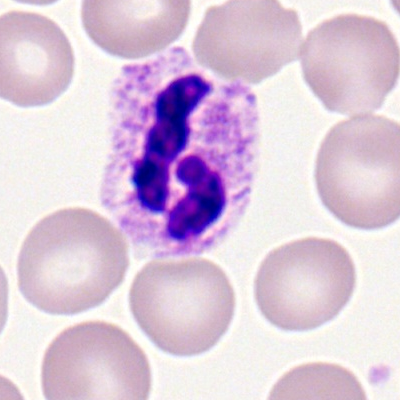 The morphological class is segmented neutrophil.